Bone marrow smear:
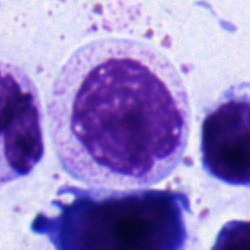Morphology consistent with a myelocyte.